Bone marrow aspirate smear.
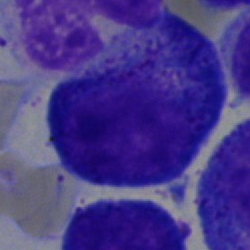

The morphological class is promyelocyte.